Bone marrow smear
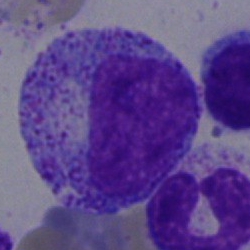
Q: Which cell type is shown here?
A: Promyelocyte.